Bone marrow smear
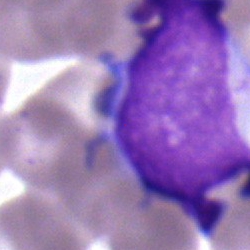

Specimen: bone marrow smear.
Cell: lymphocyte.
Lineage: lymphoid.